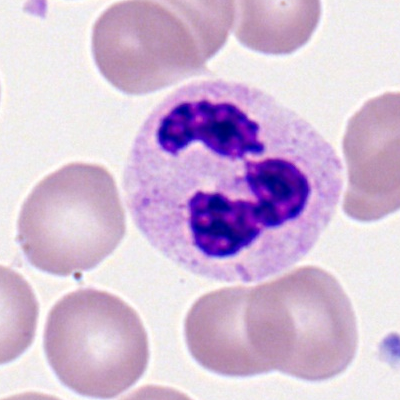

Specimen: peripheral blood film.
Classification: neutrophil (segmented).